Bone marrow aspirate smear.
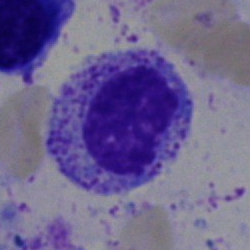
Cell type — myelocyte.